Bone marrow aspirate smear. 40× objective, oil immersion — 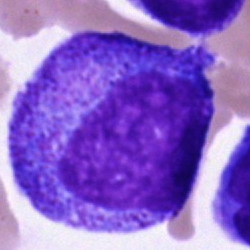A progranulocyte.